Bone marrow smear — 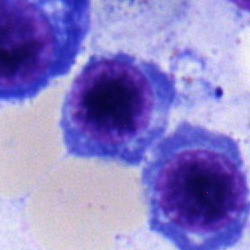
Morphology → erythroblast.